250×250. Bone marrow smear — 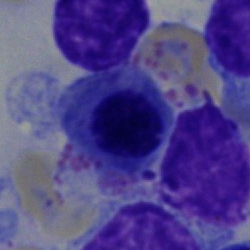

Classification: erythroblast.